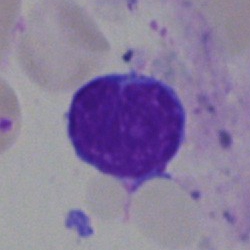
Impression — lymphocyte.